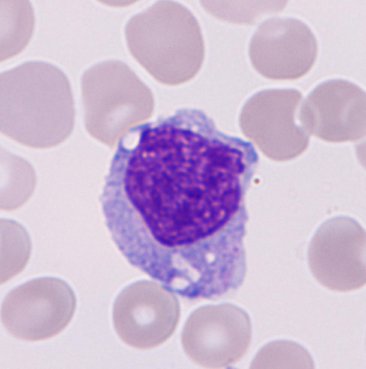 Cell type: monocyte.